Bone marrow smear — 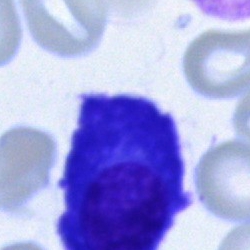
Specimen: bone marrow smear.
Cell type: plasma cell.